Bone marrow smear; Pappenheim-stained: 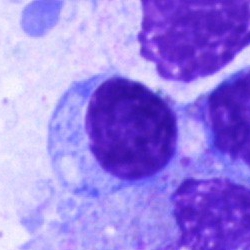
Classification — lymphocyte.